Bone marrow aspirate smear
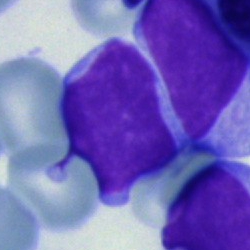
Cell at the center identified as a lymphocyte.